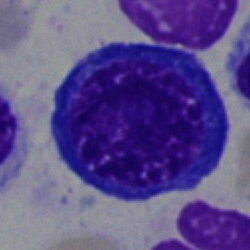

Q: What is shown here?
A: This is a nucleated red cell.